Image size 250×250; bone marrow aspirate smear:
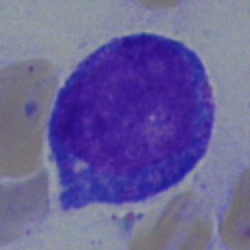

Q: Which cell type is shown here?
A: This is a blast cell.